Bone marrow aspirate smear: 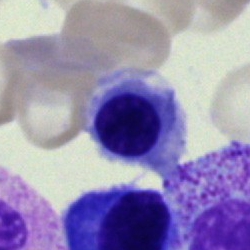
A nucleated red cell.